Bone marrow aspirate smear:
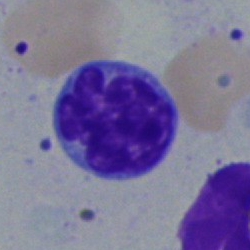
Specimen: bone marrow aspirate smear.
Cell type: lymphocyte.
Lineage: lymphoid.